Peripheral blood film:
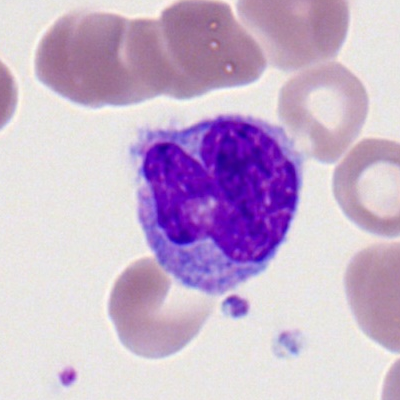

Morphology — monocyte.